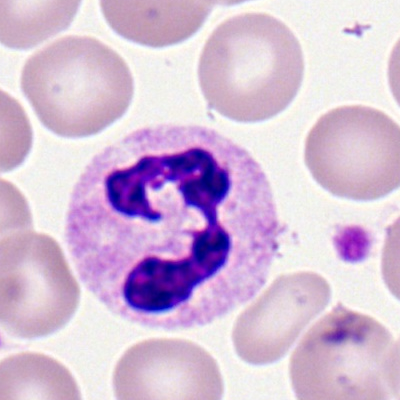

Peripheral blood film, cell at the center — polymorphonuclear neutrophil.